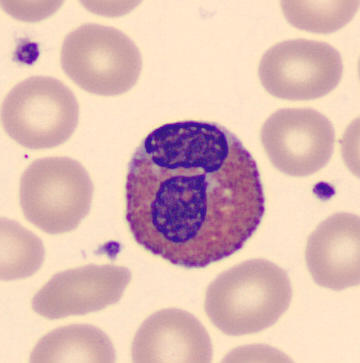

Image: Peripheral blood smear.

Morphological class — eosinophil.